Bone marrow aspirate smear.
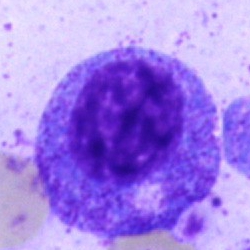 Showing a promyelocyte.